Peripheral blood film:
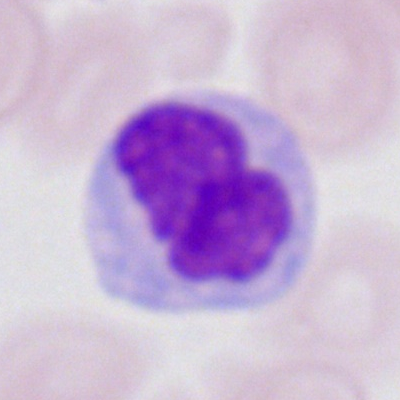

Cell — monocyte.